Bone marrow smear.
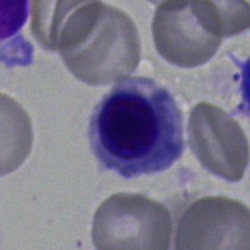
Cell at the center identified as a normoblast.